Bone marrow aspirate smear.
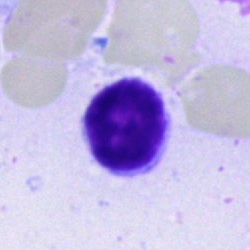

Cell type — lymphocyte.